40× objective, oil immersion; bone marrow smear:
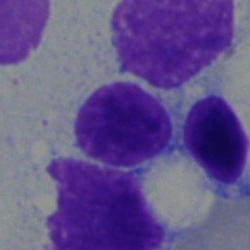 Morphology — lymphocyte.